Bone marrow smear: 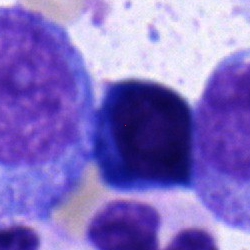Q: What is shown here?
A: Nucleated red blood cell.